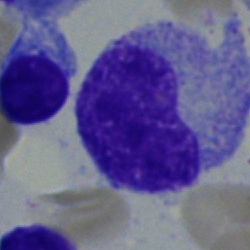
Q: What is shown here?
A: A metamyelocyte.